Bone marrow aspirate smear · cell of interest centered in the field:
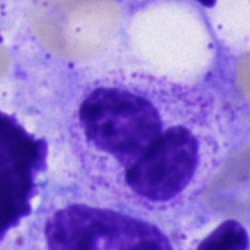
Q: What is the morphological classification of this cell?
A: A neutrophil (segmented).